Bone marrow smear: 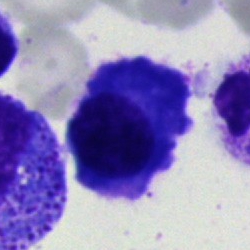

This is a plasma cell.